Bone marrow smear
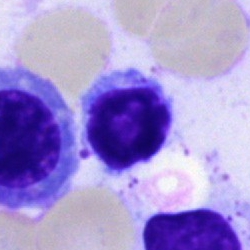Specimen: bone marrow smear.
Classification: lymphocyte.
Lineage: lymphoid.